Pappenheim-stained · bone marrow smear · 250×250.
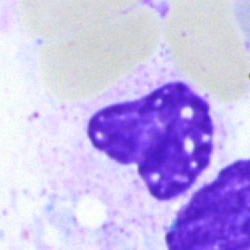
Q: What is shown here?
A: It is an artefact.